Bone marrow aspirate smear.
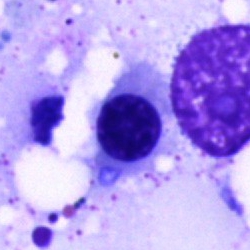

An unidentifiable cell.